Bone marrow smear
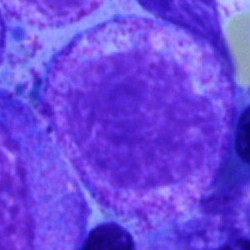

Specimen: bone marrow smear.
Morphological class: myelocyte.